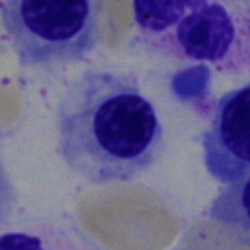Morphology → nucleated red cell.